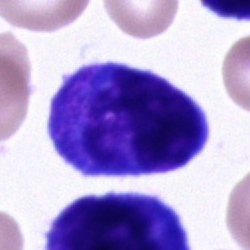

Morphological class — unidentifiable cell.